Peripheral blood film; single-cell crop; 400 by 400 pixels — 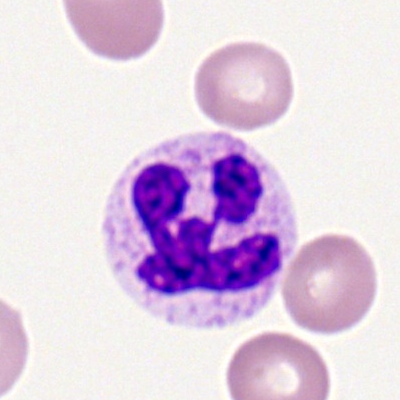A polymorphonuclear neutrophil.